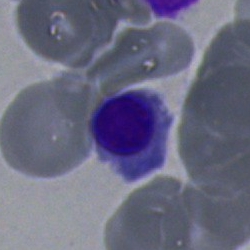 Showing a normoblast.